Bone marrow aspirate smear:
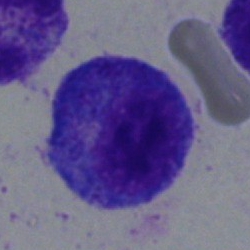

Q: What is the morphological classification of this cell?
A: A promyelocyte.